Bone marrow smear.
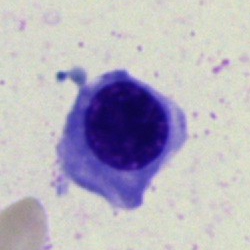 Morphology consistent with a normoblast.